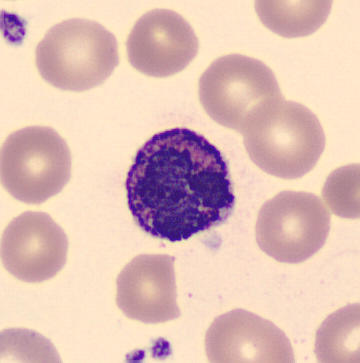{"cell_type": "basophil"}